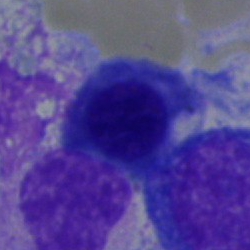
Q: What is shown here?
A: It is a nucleated red blood cell.